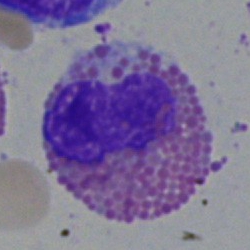

This is an eosinophilic granulocyte.